Cell of interest centered in the field; Romanowsky-stained; peripheral blood film — 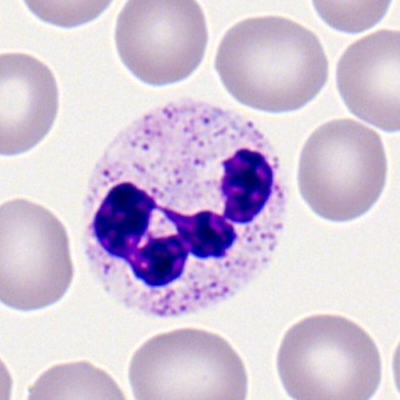 Cell at the center identified as a polymorphonuclear neutrophil.